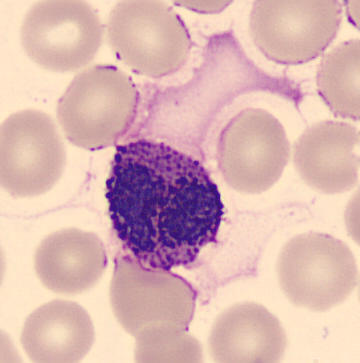Specimen: peripheral blood film.
Cell: basophil.

Image size 360×363.